Bone marrow smear
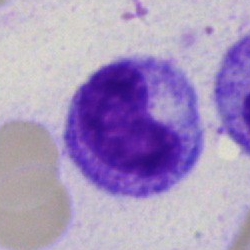Morphology — metamyelocyte.